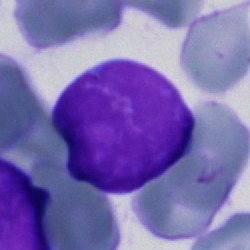Showing a blast.